250×250 px. Bone marrow aspirate smear.
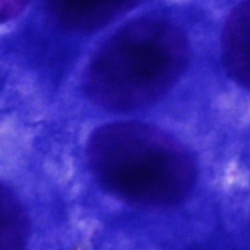
Morphological class — other cell.